Cell of interest centered in the field; 40× oil immersion; bone marrow smear
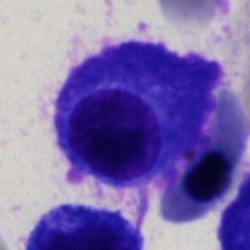
Morphology → plasmacyte.